MGG-stained. Bone marrow aspirate smear.
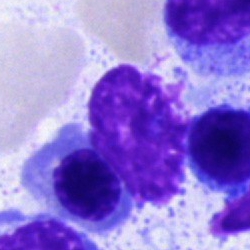 An artefact.